Romanowsky-stained; peripheral blood film.
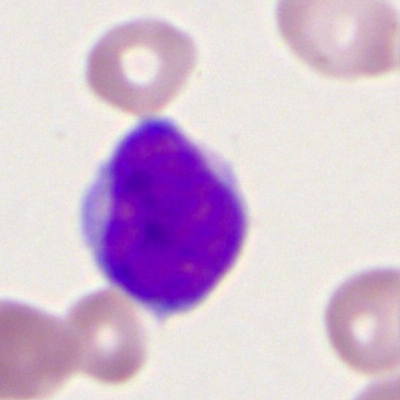 Morphology → myeloid blast.